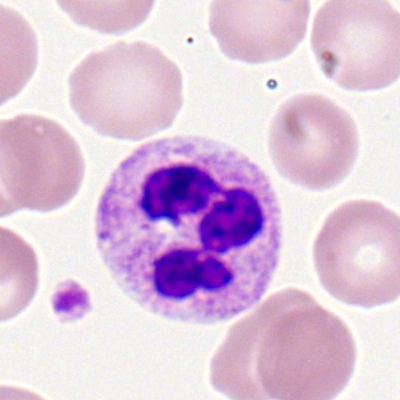
Specimen: peripheral blood smear.
Classification: polymorphonuclear neutrophil.
Lineage: myeloid.